Bone marrow aspirate smear:
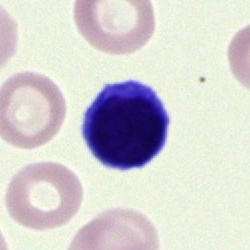Specimen: bone marrow smear.
Classification: lymphocyte.